Bone marrow smear: 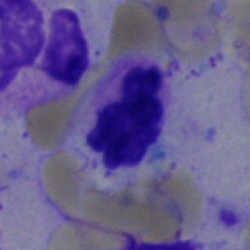
Q: What cell is this?
A: It is a segmented neutrophil.